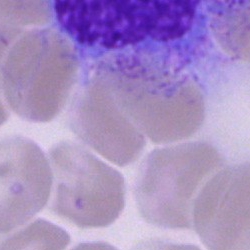{"cell_type": "artifact"}